Cropped around one cell; peripheral blood film
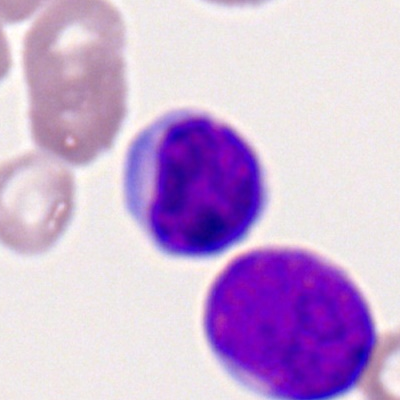

Morphology — typical lymphocyte.